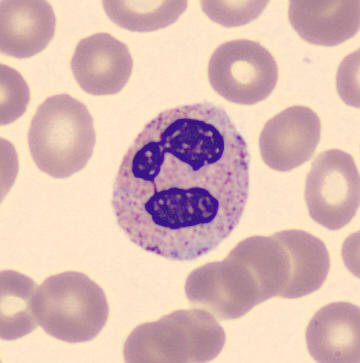A polymorphonuclear neutrophil.